Cell of interest centered in the field · bone marrow aspirate smear:
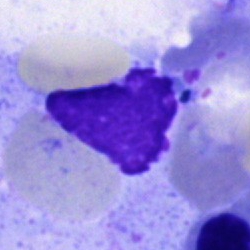

Morphology → artifact.